Brightfield, 40× oil-immersion objective · bone marrow aspirate smear · single-cell crop:
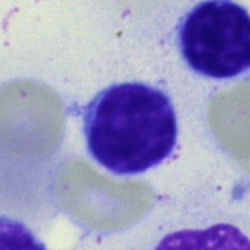Cell at the center identified as a lymphocyte.